Brightfield, 40× oil-immersion objective. Bone marrow smear — 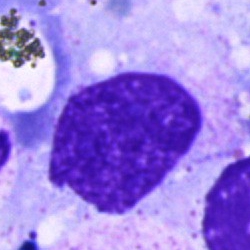

Cell at the center identified as an artefact.